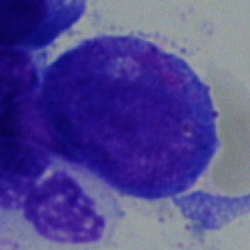

{"cell_type": "promyelocyte", "lineage": "myeloid"}